250 by 250 pixels; bone marrow aspirate smear; May-Grünwald-Giemsa/Pappenheim stain — 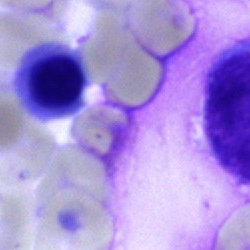

{"cell_type": "erythroblast", "lineage": "erythroid"}